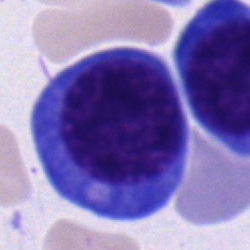
Morphological class: nucleated red cell.